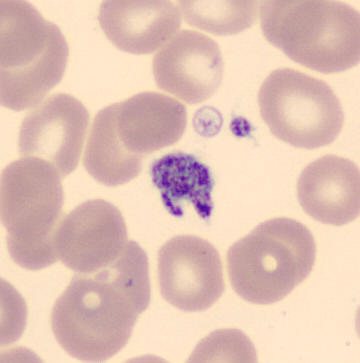
Platelet. Preparation: Peripheral blood smear · CellaVision DM96 · image size 360×363.